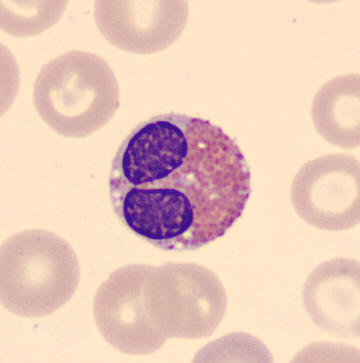
Specimen: peripheral blood film.
Cell type: eosinophilic granulocyte.
Lineage: myeloid.